Bone marrow aspirate smear:
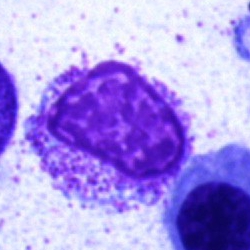 Cell — artefact.